40× objective, oil immersion; bone marrow smear — 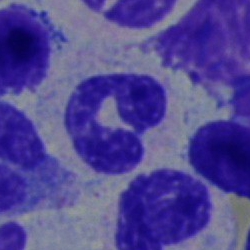Morphology → neutrophil (segmented).